Bone marrow smear · May-Grünwald-Giemsa stain — 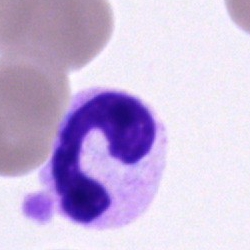This is a neutrophil (band).